Brightfield, 40× oil-immersion objective · bone marrow aspirate smear.
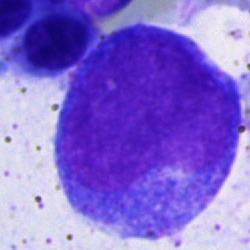

Morphology — promyelocyte.